Bone marrow smear
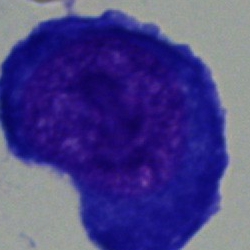

Showing a proerythroblast.